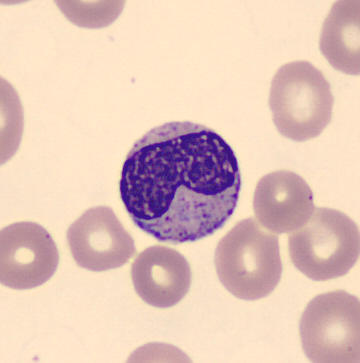
Cell at the center identified as a metamyelocyte. Preparation: Peripheral blood smear. Image size 360×363.